MGG-stained; bone marrow smear:
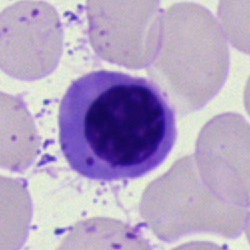

Showing a nucleated red cell.